Field centered on one cell. Bone marrow smear
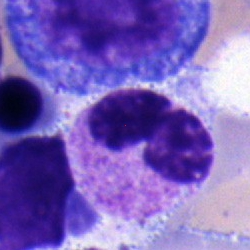
Cell: neutrophil (band).